40× objective, oil immersion. Bone marrow aspirate smear:
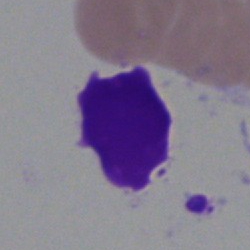
Showing an artifact.